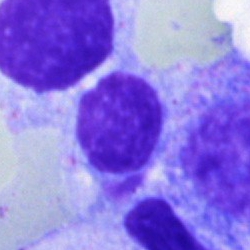 Morphological class: lymphocyte.